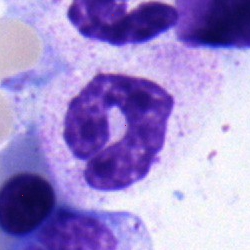 Impression → band neutrophil.